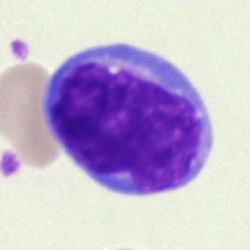 Q: What is shown here?
A: Blast.